Bone marrow aspirate smear · brightfield, 40× oil-immersion objective · May-Grünwald-Giemsa stain — 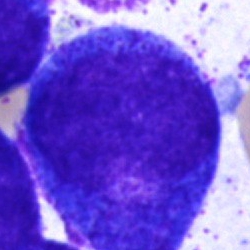{"cell_type": "progranulocyte", "lineage": "myeloid"}